Brightfield, 40× oil-immersion objective; single-cell crop; bone marrow smear
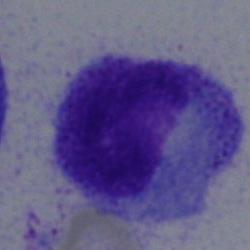Morphological class: progranulocyte.